40× objective, oil immersion. Bone marrow smear
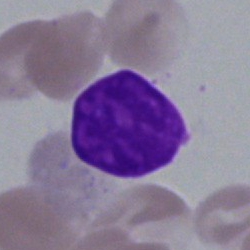The cell shown is an artefact.